Bone marrow smear:
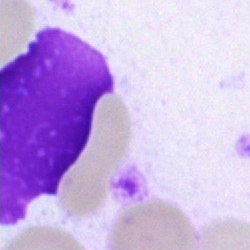 Morphological class: artefact.